400×400 px; peripheral blood film; cropped around one cell.
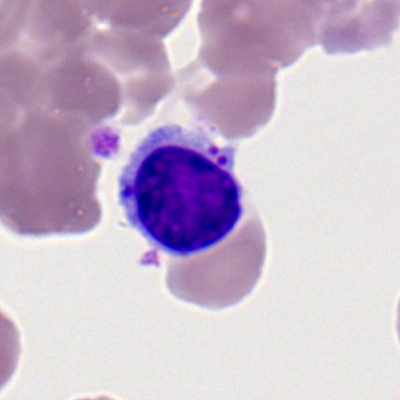 {"cell_type": "lymphocyte"}